Bone marrow aspirate smear
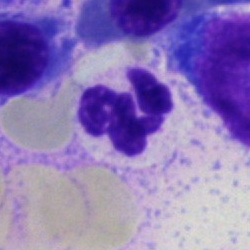Q: What is the morphological classification of this cell?
A: A neutrophil (segmented).